Bone marrow smear.
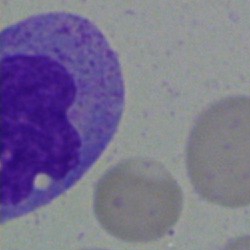 Cell — monocyte.